Pappenheim-stained. Bone marrow smear. 250×250 px:
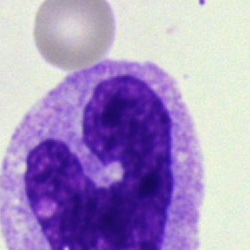
Cell type: monocyte.